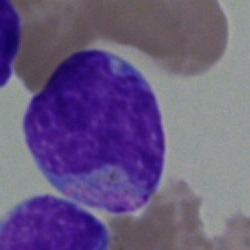

Showing a blast.